40× objective, oil immersion; bone marrow aspirate smear.
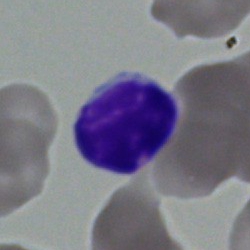

Cell = lymphocyte.